Bone marrow smear; Pappenheim-stained — 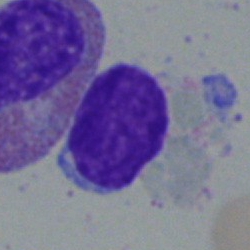

Q: What is the morphological classification of this cell?
A: Lymphocyte.